40× oil immersion. May-Grünwald-Giemsa/Pappenheim stain. Bone marrow smear — 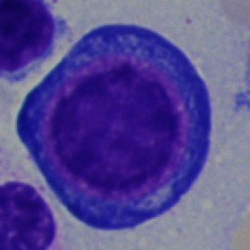Cell: pronormoblast.